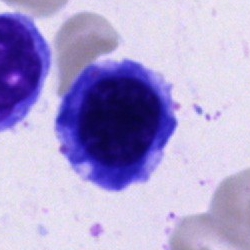 Cell: erythroblast.